Image size 250×250 · bone marrow aspirate smear:
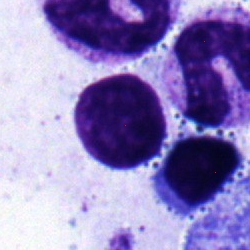
Classification: lymphocyte.